Bone marrow smear.
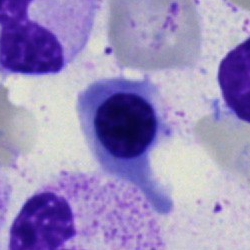
{"cell_type": "erythroblast", "lineage": "erythroid"}